Bone marrow smear.
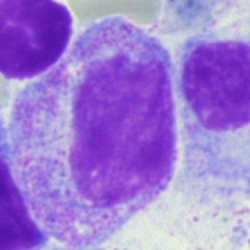 Metamyelocyte.